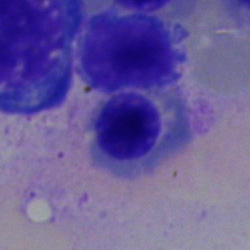

This is a nucleated red cell.